Bone marrow smear — 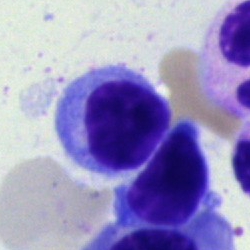 Q: Which cell type is shown here?
A: A lymphocyte.